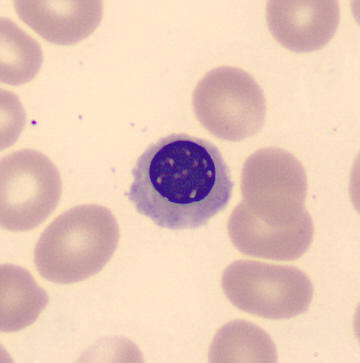
Peripheral blood smear. Q: What is the morphological classification of this cell?
A: This is a nucleated red cell.